Bone marrow aspirate smear — 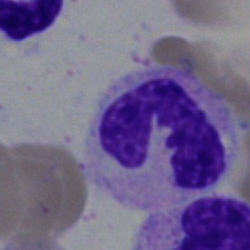
The classification is neutrophil (segmented).